Pappenheim-stained; bone marrow aspirate smear: 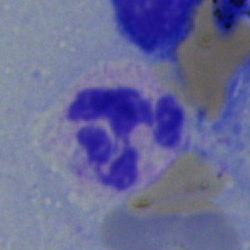 Q: Which cell type is shown here?
A: A segmented neutrophil.